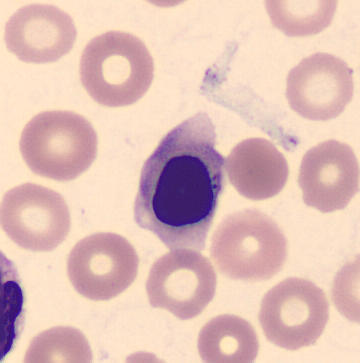Acquisition: Cell of interest centered in the field · peripheral blood smear.
Cell: nucleated red cell.